Bone marrow aspirate smear. Cell of interest centered in the field:
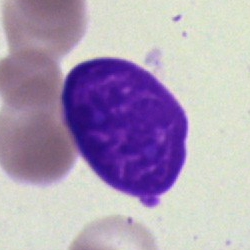Q: What is shown here?
A: An artefact.